Image size 250×250. Bone marrow smear — 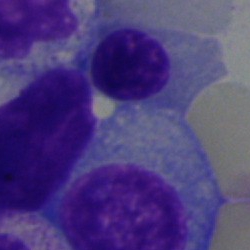

Cell: plasmacyte.